Bone marrow aspirate smear: 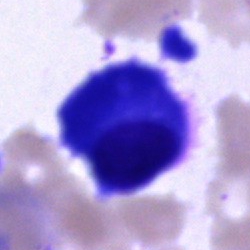Morphology consistent with a plasmacyte.